Bone marrow smear
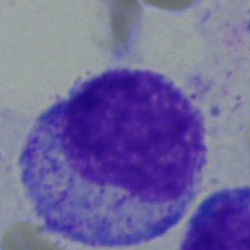Q: What is the morphological classification of this cell?
A: This is a myelocyte.